May-Grünwald-Giemsa/Pappenheim stain · bone marrow smear:
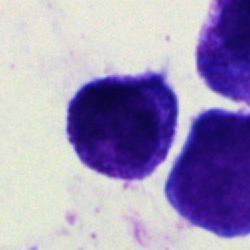
Q: What is shown here?
A: Lymphocyte.